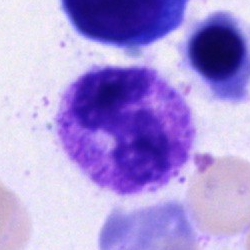
Bone marrow aspirate smear, cell at the center — segmented neutrophil.